Bone marrow smear.
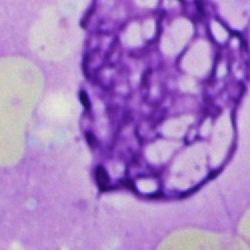
An artefact.